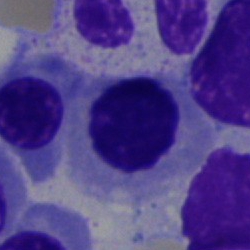

Specimen: bone marrow smear.
Cell type: nucleated red cell.
Lineage: erythroid.